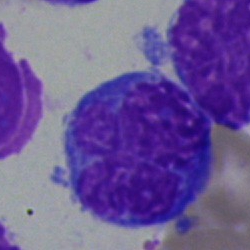

Morphology → blast.